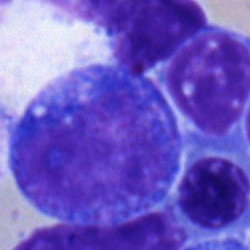 A promyelocyte on a bone marrow smear.